100× oil immersion, 14.14 px/µm; peripheral blood smear; field centered on one cell
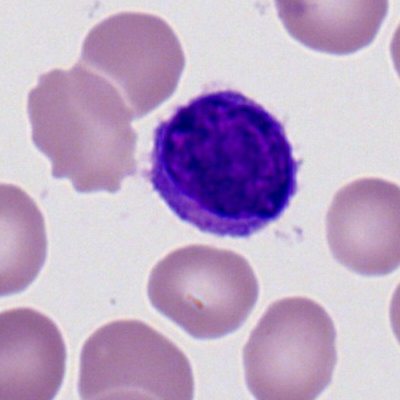

Specimen: peripheral blood smear.
Cell type: typical lymphocyte.